Bone marrow smear.
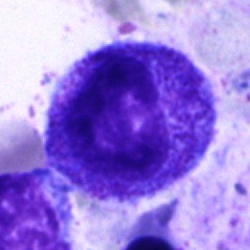
The cell shown is a progranulocyte.